Field centered on one cell. May-Grünwald-Giemsa stain. Bone marrow aspirate smear
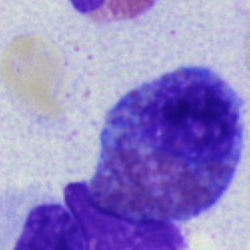

Q: Identify the cell.
A: It is an eosinophilic granulocyte.